Single-cell crop. Bone marrow aspirate smear. Brightfield microscopy, 40× oil immersion
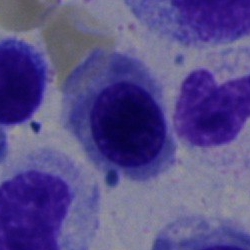Morphology consistent with a nucleated red blood cell.